Bone marrow aspirate smear; 250×250: 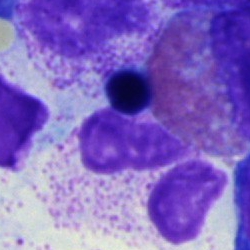A neutrophil (segmented).